Bone marrow aspirate smear · May-Grünwald-Giemsa/Pappenheim stain: 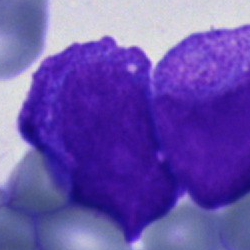
The cell is blast.